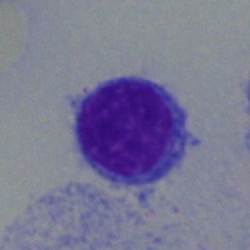

Cell type = lymphocyte.